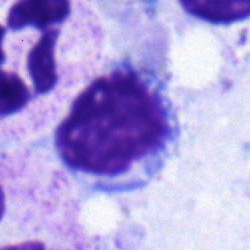 This is a lymphocyte.